Bone marrow smear.
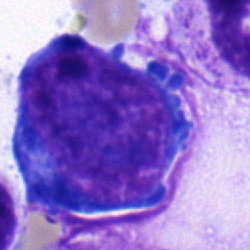

Q: Identify the cell.
A: A pronormoblast.